40× oil immersion. Bone marrow smear: 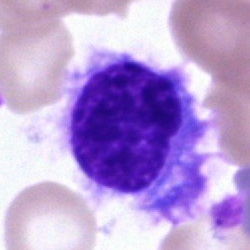

Q: What cell is this?
A: It is a hairy cell.